Bone marrow aspirate smear: 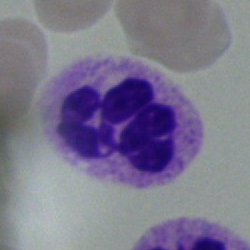

Morphological class: segmented neutrophil.